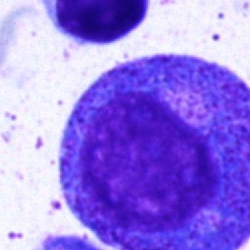Impression — progranulocyte.